Bone marrow aspirate smear:
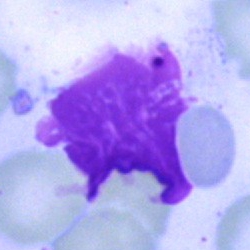
The cell shown is an artefact.